Bone marrow smear.
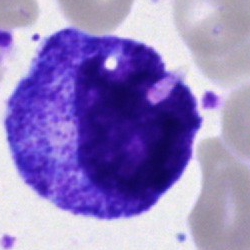Showing a promyelocyte.